Peripheral blood film — 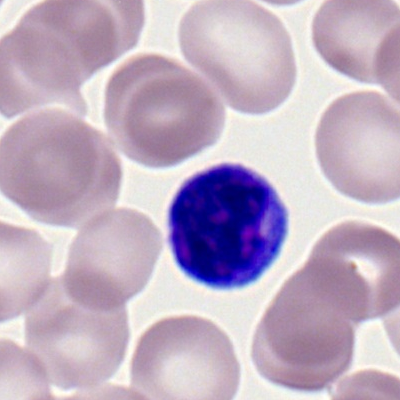

Morphological class = lymphocyte.